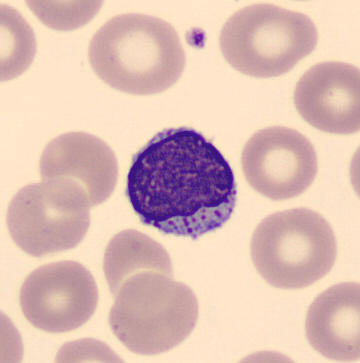
Q: What is shown here?
A: A lymphocyte.

Peripheral blood film.